250×250 px. Bone marrow aspirate smear:
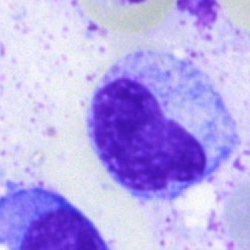
Cell — metamyelocyte.